Romanowsky-type stain · peripheral blood smear: 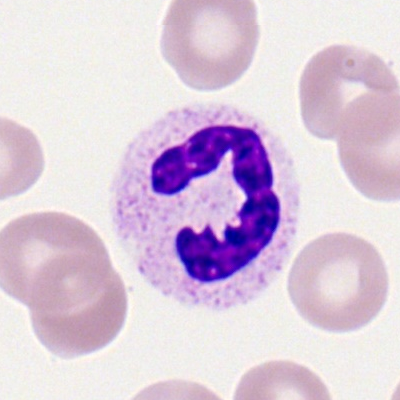
Showing a neutrophil (segmented).